Bone marrow smear.
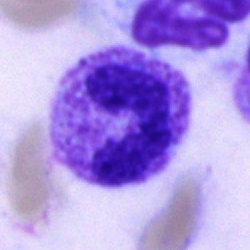
Q: Identify the cell.
A: It is a neutrophil (segmented).